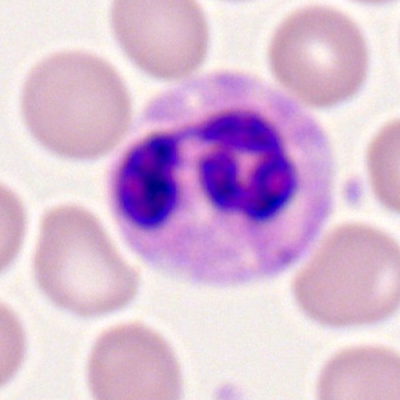
Morphology → neutrophil (segmented).